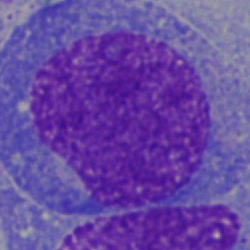 Morphology consistent with a blast.